Field centered on one cell. Brightfield microscopy, 40× oil immersion. Bone marrow aspirate smear
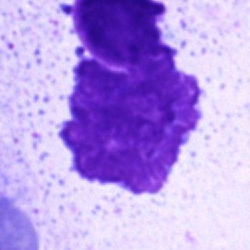 This is an artefact.